Bone marrow smear: 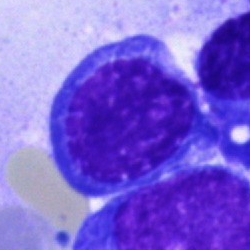
Nucleated red cell.